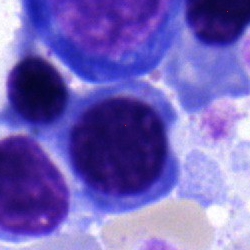{"cell_type": "nucleated red cell", "lineage": "erythroid"}